Peripheral blood smear: 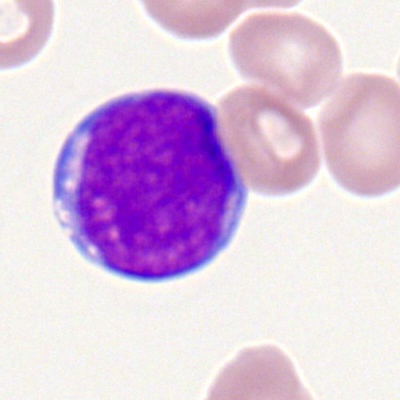Cell type = myeloid blast.